Bone marrow aspirate smear.
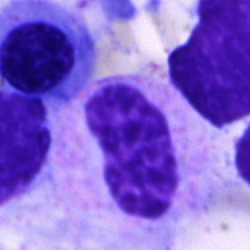 Specimen: bone marrow smear.
Cell: unidentifiable cell.